Bone marrow aspirate smear · single-cell crop: 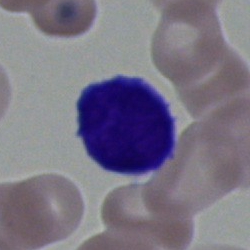 The cell type is lymphocyte.